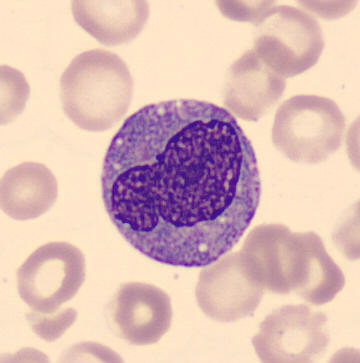{"cell_type": "monocyte", "lineage": "myeloid"}
Preparation: Peripheral blood film; single-cell crop.